Bone marrow aspirate smear · brightfield, 40× oil-immersion objective — 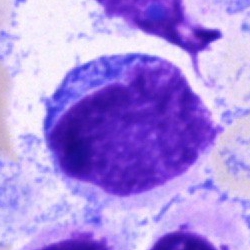 Q: What type of cell is this?
A: Blast cell.